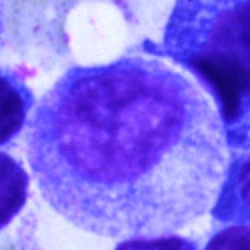

Q: What is shown here?
A: A promyelocyte.